Bone marrow aspirate smear
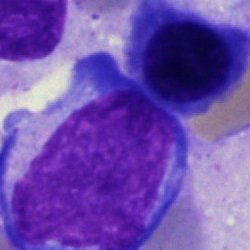

This is a segmented neutrophil.